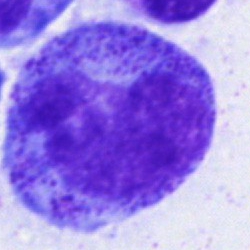 Cell = progranulocyte.